Bone marrow smear: 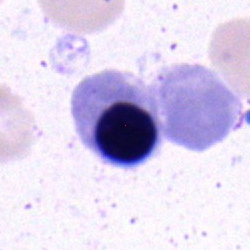Classification = nucleated red cell.